250×250 · bone marrow aspirate smear · 40× objective, oil immersion — 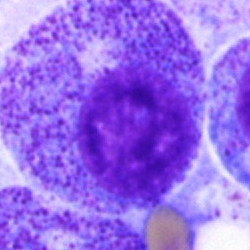
Q: What is the morphological classification of this cell?
A: Myelocyte.